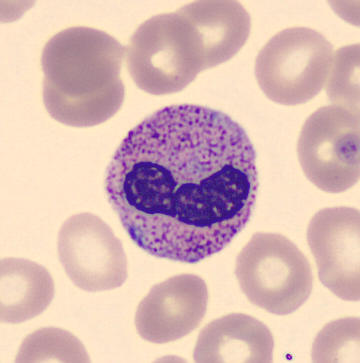 Specimen: peripheral blood smear.
Morphological class: neutrophil (band).
Lineage: myeloid.